Bone marrow smear:
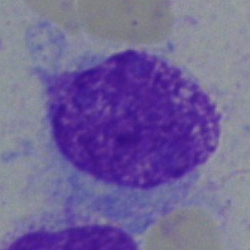
Q: What type of cell is this?
A: Blast.